Bone marrow aspirate smear: 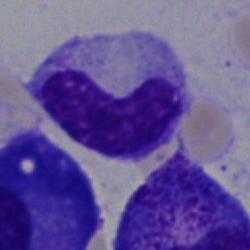

This is a neutrophil (band).